Bone marrow aspirate smear:
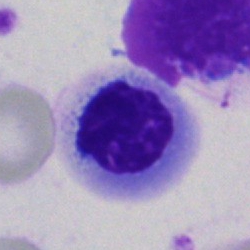 Morphology consistent with a nucleated red cell.